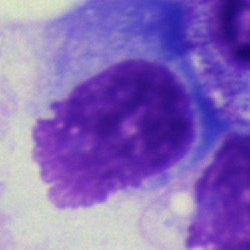

Specimen: bone marrow aspirate smear.
Cell type: artefact.